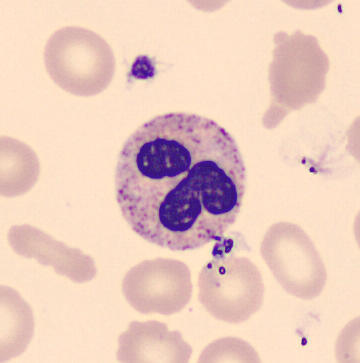 Classification: polymorphonuclear neutrophil.